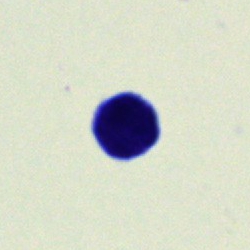The morphological class is lymphocyte.